Bone marrow aspirate smear.
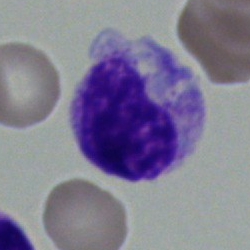The morphological class is metamyelocyte.